Bone marrow aspirate smear. Single-cell crop — 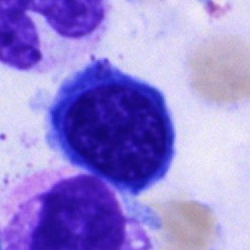Morphological class = nucleated red cell.